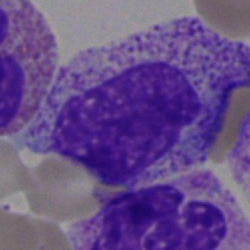A myelocyte.